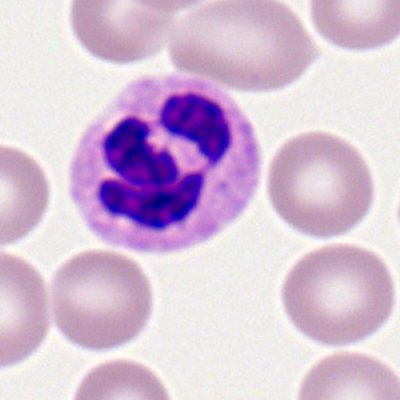
{"cell_type": "polymorphonuclear neutrophil"}